40× objective, oil immersion. Bone marrow aspirate smear — 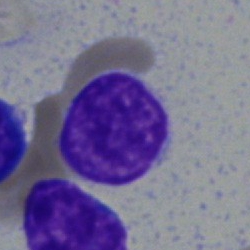

Cell — lymphocyte.